Bone marrow smear. 40× oil immersion.
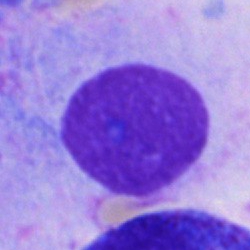 Showing an artifact.